Bone marrow aspirate smear.
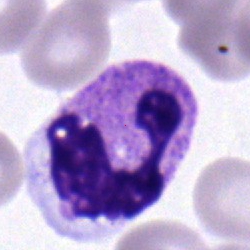

{"cell_type": "neutrophil (segmented)", "lineage": "myeloid"}